Bone marrow aspirate smear · Pappenheim-stained · single-cell crop — 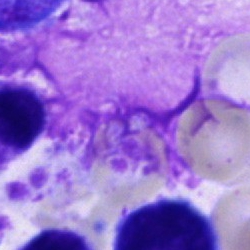
The cell shown is an artifact.